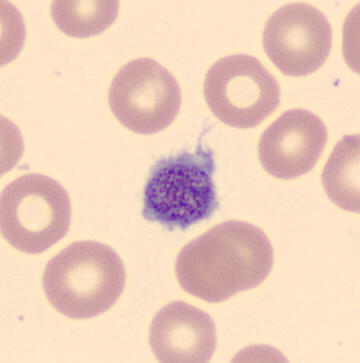

Acquisition: Peripheral blood smear.

Q: What is this?
A: This is a thrombocyte.